Bone marrow smear. Single-cell crop
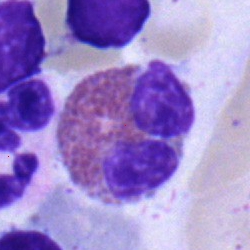Cell: eosinophilic granulocyte.